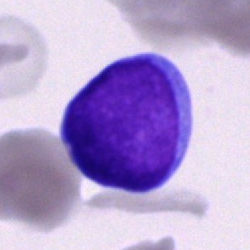 Impression → blast cell.